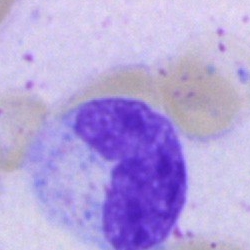 Morphological class = metamyelocyte.